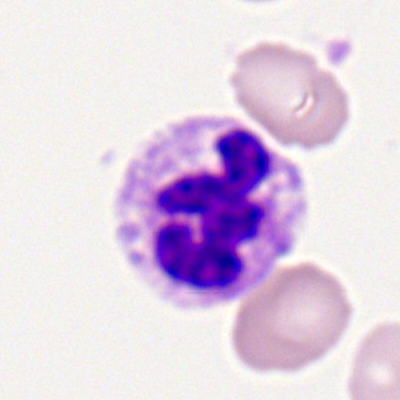

Morphological class — neutrophil (segmented).